Bone marrow aspirate smear.
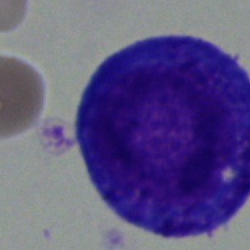 Showing a promyelocyte.